Bone marrow aspirate smear
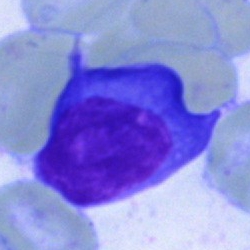
Showing a plasmacyte.